Bone marrow smear; 40× objective, oil immersion; MGG-stained:
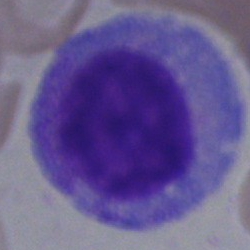
Cell at the center identified as a promyelocyte.